100× oil immersion, 14.14 px/µm. Peripheral blood smear — 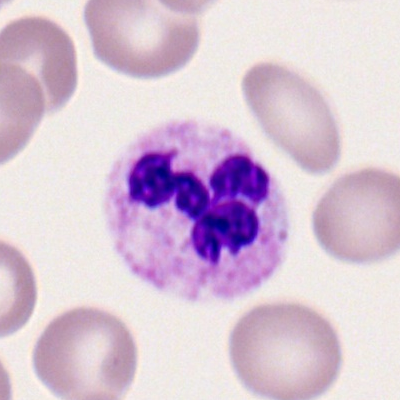A segmented neutrophil.